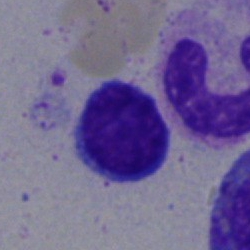
A lymphocyte.